Bone marrow smear · cell of interest centered in the field: 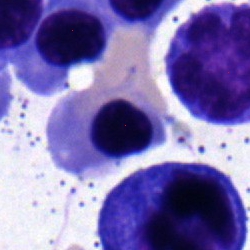

A nucleated red cell.